Peripheral blood smear; image size 400×400:
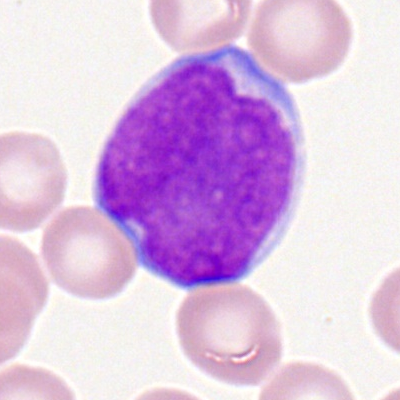 Cell = myeloid blast.